May-Grünwald-Giemsa stain. Bone marrow smear — 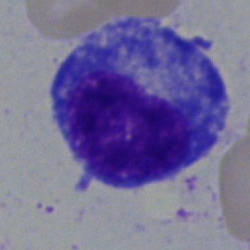

{"cell_type": "progranulocyte", "lineage": "myeloid"}